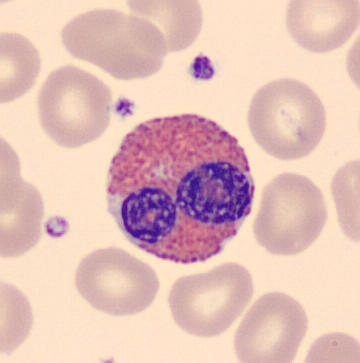
Cell type: eosinophil.